Bone marrow aspirate smear · cropped around one cell
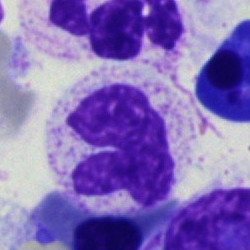{"cell_type": "segmented neutrophil"}